Bone marrow smear
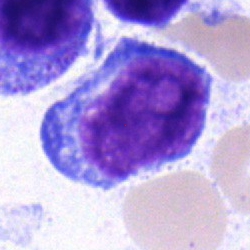
Morphology → lymphocyte.